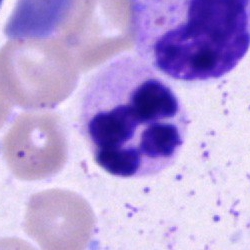 Classification = neutrophil (segmented).